250×250. Bone marrow smear: 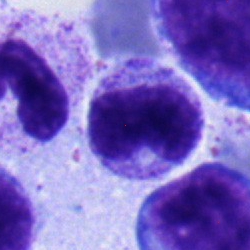This is a metamyelocyte.